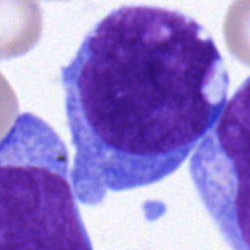
Bone marrow aspirate smear, cell at the center — blast.